Brightfield microscopy, 40× oil immersion; cropped around one cell; bone marrow aspirate smear.
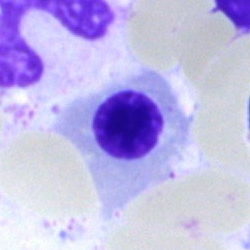
Specimen: bone marrow smear.
Morphological class: nucleated red cell.